250×250 px; bone marrow smear; Pappenheim-stained — 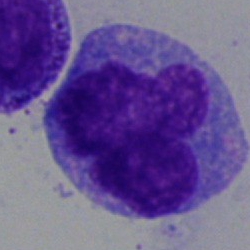Cell at the center identified as a monocyte.